MGG-stained; bone marrow smear — 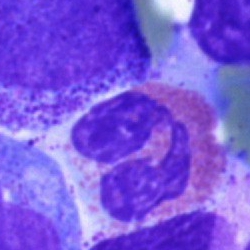 Morphological class: eosinophilic granulocyte.